May-Grünwald-Giemsa stain; cell of interest centered in the field; bone marrow aspirate smear:
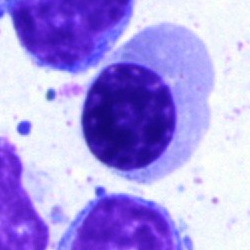 Classification = nucleated red cell.